Bone marrow smear: 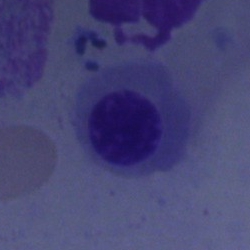Impression — normoblast.